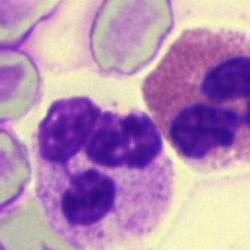 The cell shown is a neutrophil (segmented).